Bone marrow smear
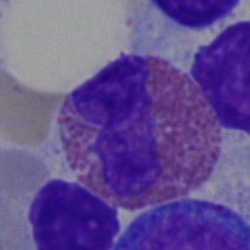 Cell at the center identified as an eosinophilic granulocyte.